Peripheral blood smear.
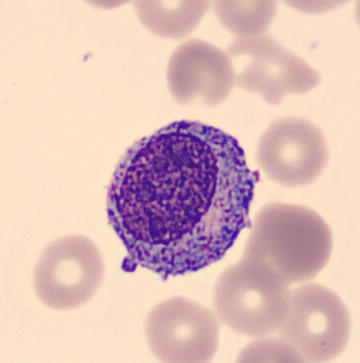
{"cell_type": "progranulocyte", "lineage": "myeloid"}